Bone marrow aspirate smear; 40× objective, oil immersion: 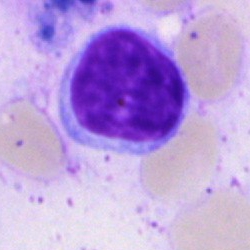

This is a lymphocyte.